Pappenheim-stained · bone marrow aspirate smear: 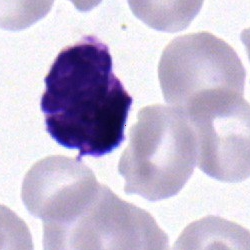Specimen: bone marrow aspirate smear.
Cell: lymphocyte.
Lineage: lymphoid.